Peripheral blood film: 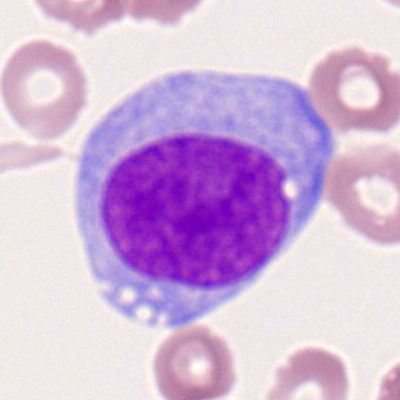 Specimen: peripheral blood film.
Cell type: myeloid blast.